Peripheral blood film:
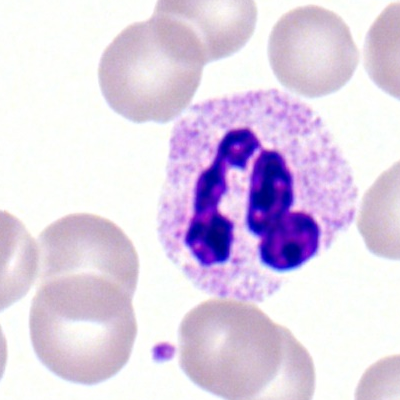
Q: Identify the cell.
A: It is a polymorphonuclear neutrophil.